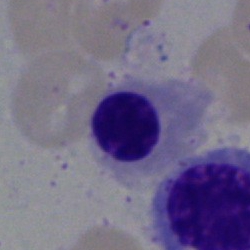Bone marrow aspirate smear, cell at the center — nucleated red cell.